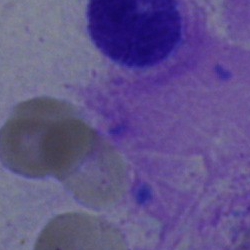
Q: What is shown here?
A: Artefact.